Bone marrow smear · brightfield, 40× oil-immersion objective · image size 250×250:
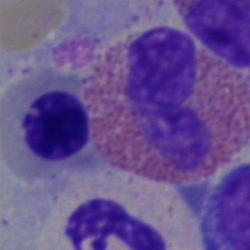
Cell type — eosinophil.